Bone marrow smear; 250×250 px: 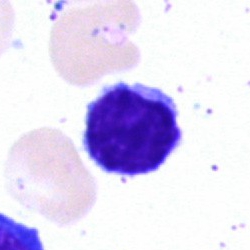

Morphology — lymphocyte.